Single-cell crop · 250 by 250 pixels · bone marrow aspirate smear: 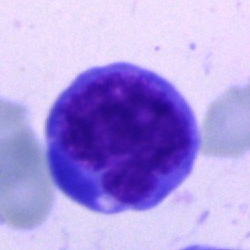
Q: What is shown here?
A: A blast cell.